Bone marrow smear; brightfield, 40× oil-immersion objective: 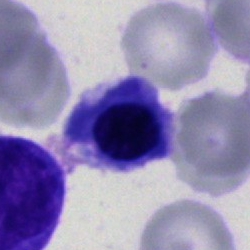Normoblast.